Peripheral blood film:
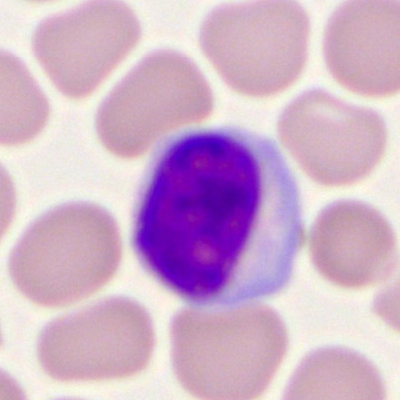
The cell shown is a typical lymphocyte.